Bone marrow aspirate smear · cell of interest centered in the field.
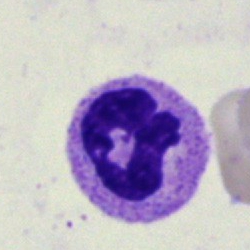

Specimen: bone marrow aspirate smear.
Cell: segmented neutrophil.
Lineage: myeloid.